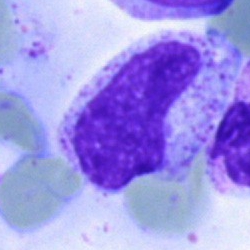
Single-cell crop from a bone marrow smear: stab cell.